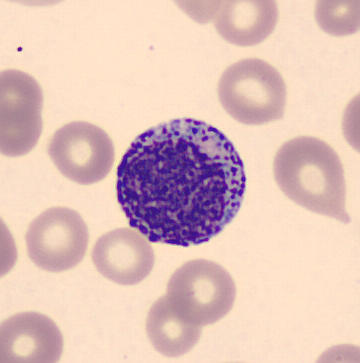
The classification is progranulocyte.